Single-cell crop. Bone marrow smear — 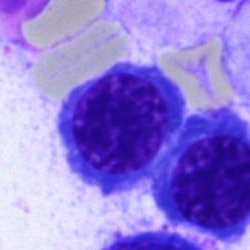{"cell_type": "nucleated red blood cell", "lineage": "erythroid"}